Bone marrow aspirate smear · 250×250 px
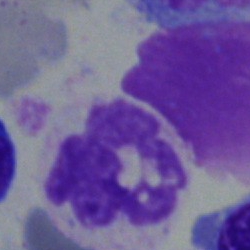

Specimen: bone marrow aspirate smear.
Classification: segmented neutrophil.
Lineage: myeloid.